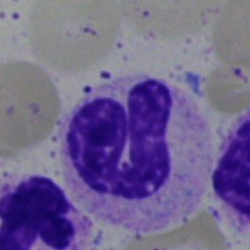

Specimen: bone marrow aspirate smear.
Cell type: band neutrophil.
Lineage: myeloid.